Brightfield, 40× oil-immersion objective · bone marrow smear.
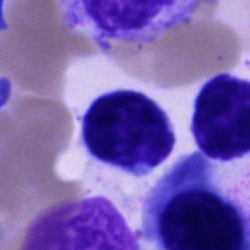The cell shown is a plasmacyte.